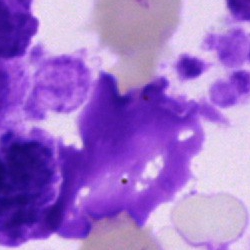

Q: What is shown here?
A: It is an artefact.